Bone marrow smear
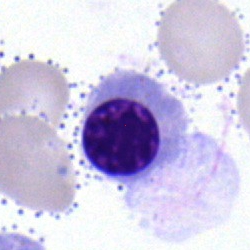

Morphology — normoblast.